Bone marrow smear
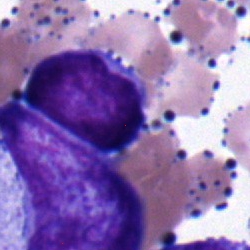

Showing a lymphocyte.